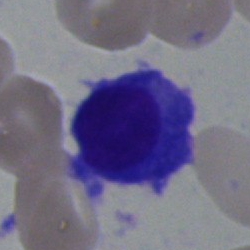
The cell type is plasma cell.